Romanowsky stain · peripheral blood smear — 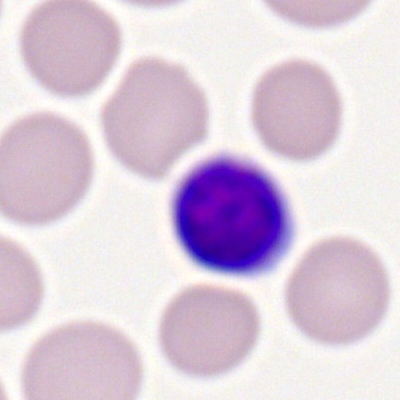
The morphological class is typical lymphocyte.